Bone marrow smear · MGG-stained
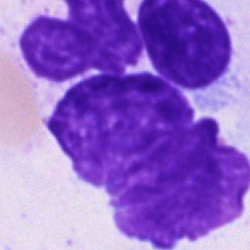
Morphological class = artefact.